Cell of interest centered in the field · bone marrow smear.
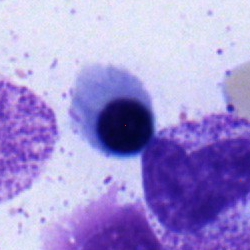Q: What cell is this?
A: Normoblast.